MGG-stained · bone marrow aspirate smear · cropped around one cell: 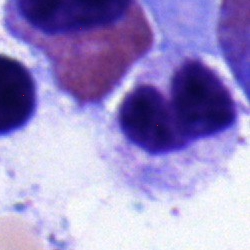Q: What type of cell is this?
A: A metamyelocyte.